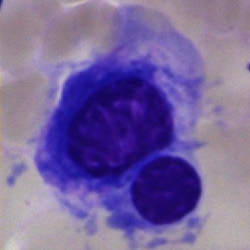
Cell: erythroblast.